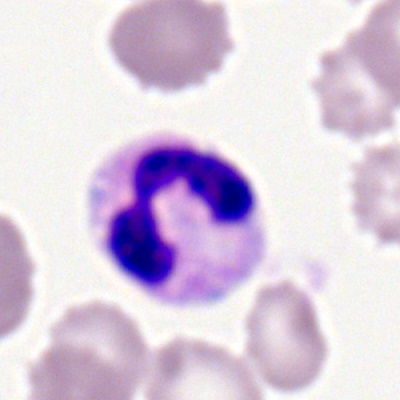 Morphology consistent with a neutrophil (segmented).